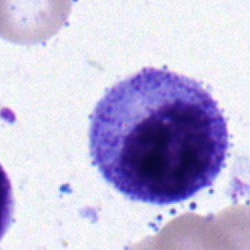

Cell — myelocyte.